Bone marrow aspirate smear — 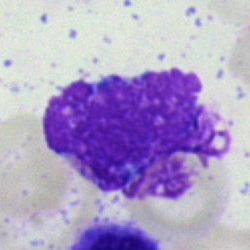An artifact.